Bone marrow smear.
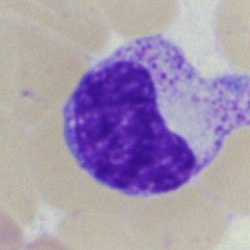
Q: What cell is this?
A: It is a myelocyte.